250×250 px. Bone marrow smear:
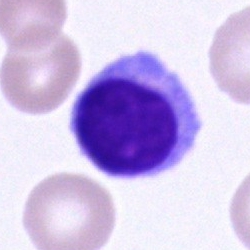This is a lymphocyte.